Bone marrow aspirate smear: 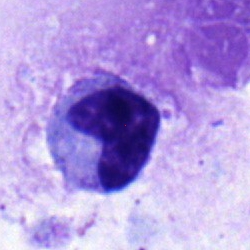

Metamyelocyte.